Bone marrow smear · image size 250×250: 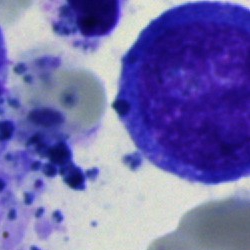Morphology consistent with an unidentifiable cell.